Bone marrow aspirate smear; 250×250; Pappenheim-stained — 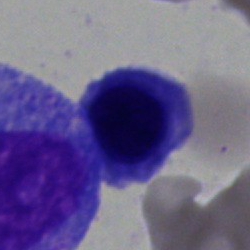 Normoblast.